Peripheral blood film.
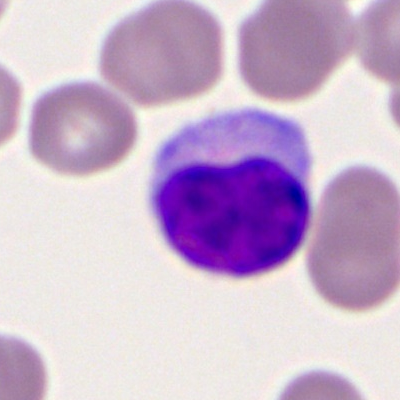

A typical lymphocyte.